Bone marrow smear
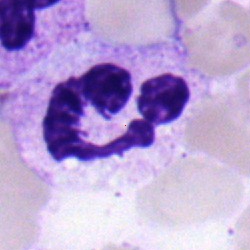

Showing a polymorphonuclear neutrophil.